Brightfield microscopy, 40× oil immersion · bone marrow aspirate smear — 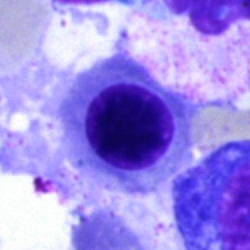Impression — nucleated red blood cell.